Bone marrow aspirate smear. 250×250 px:
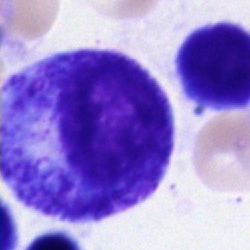

Morphology consistent with a promyelocyte.